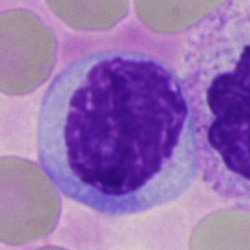The cell type is lymphocyte.